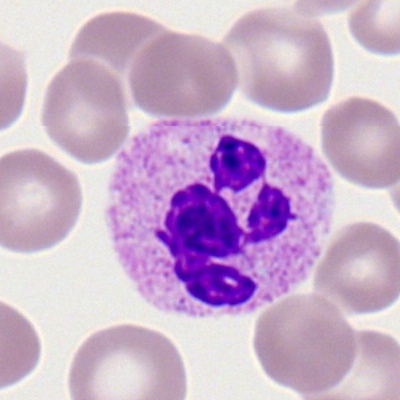

Segmented neutrophil.